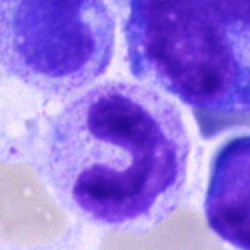

Impression → stab cell.